Peripheral blood film · M8 digital microscope (Precipoint), 100× oil immersion.
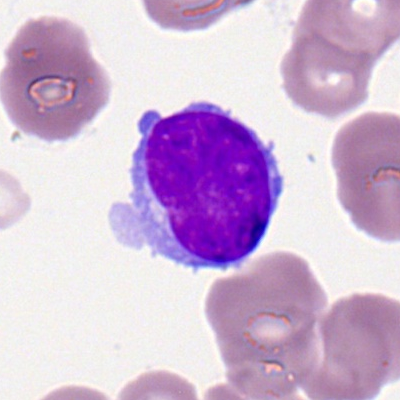 Morphology → lymphocyte.